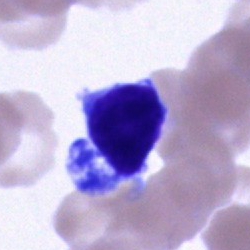
{"cell_type": "lymphocyte"}